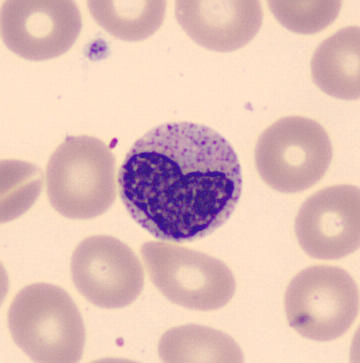 Image: Peripheral blood film. The morphological class is metamyelocyte.